Peripheral blood smear:
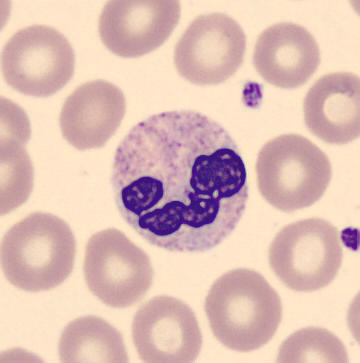 Q: What is the morphological classification of this cell?
A: Neutrophil (segmented).